Peripheral blood film.
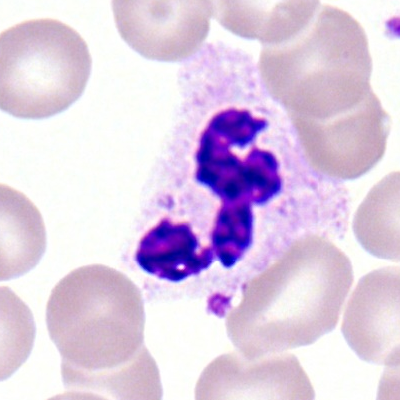

Classification: neutrophil (segmented).